Bone marrow aspirate smear.
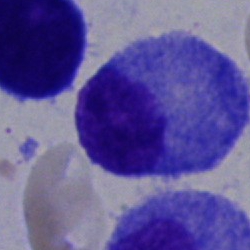 {"cell_type": "plasmacyte", "lineage": "lymphoid"}